250 by 250 pixels. Bone marrow smear
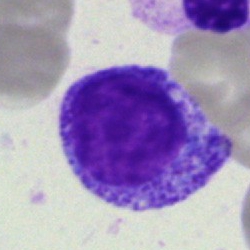
Specimen: bone marrow smear.
Classification: myelocyte.